MGG-stained · bone marrow smear:
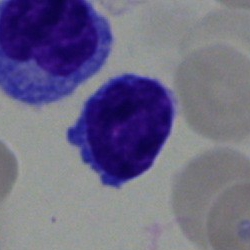 The cell shown is a lymphocyte.